Bone marrow smear: 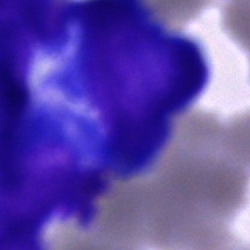 Cell type: blast cell.